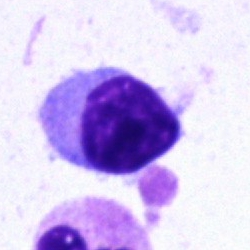

Cell = plasmacyte.